May-Grünwald-Giemsa stain. 250×250 px. Bone marrow aspirate smear
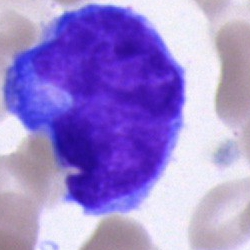Q: What is shown here?
A: Blast.